Bone marrow aspirate smear · image size 250×250:
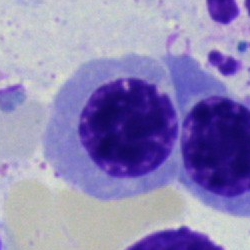
This is a normoblast.